Image size 250×250. Bone marrow aspirate smear. Brightfield, 40× oil-immersion objective:
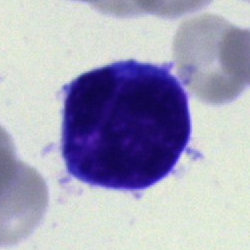
Impression → blast cell.